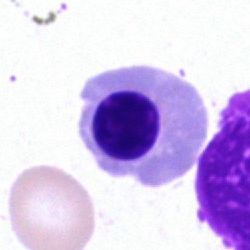

Q: Which cell type is shown here?
A: An erythroblast.